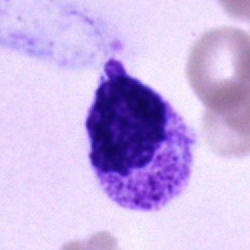

Specimen: bone marrow smear.
Classification: unidentifiable cell.